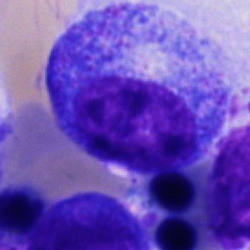
Specimen: bone marrow smear.
Classification: promyelocyte.
Lineage: myeloid.